Bone marrow aspirate smear — 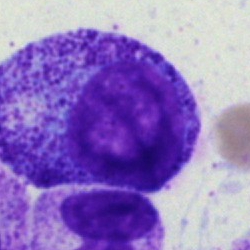 Q: What is shown here?
A: Myelocyte.